Bone marrow smear — 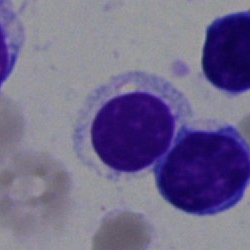

This is a nucleated red cell.